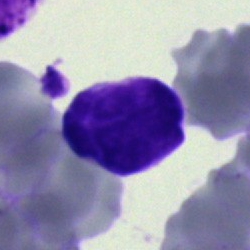
Cell — lymphocyte.